Bone marrow smear — 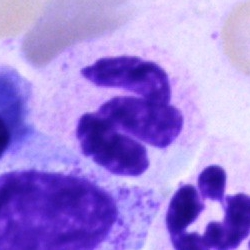This is a polymorphonuclear neutrophil.